Pappenheim-stained; bone marrow aspirate smear.
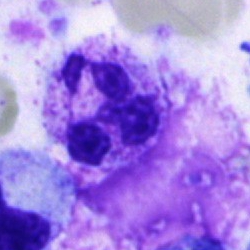 Morphological class: neutrophil (segmented).